Bone marrow smear — 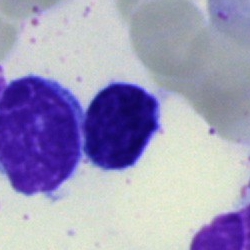 The classification is lymphocyte.